Brightfield, 40× oil-immersion objective; bone marrow smear
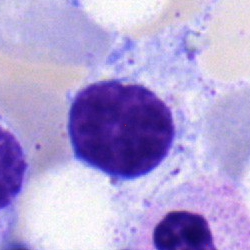 Q: What cell is this?
A: It is a lymphocyte.